Bone marrow smear. Cropped around one cell — 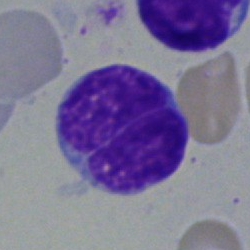 Morphology — lymphocyte.